Bone marrow aspirate smear. 250 by 250 pixels.
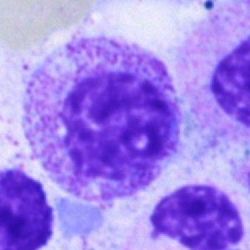
The cell shown is a myelocyte.